Bone marrow aspirate smear
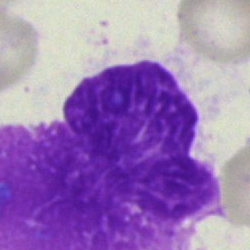
Cell type — artefact.